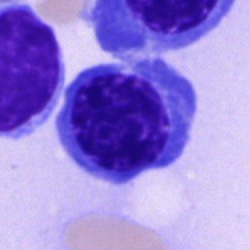 Q: What cell is this?
A: It is a nucleated red cell.